Bone marrow aspirate smear:
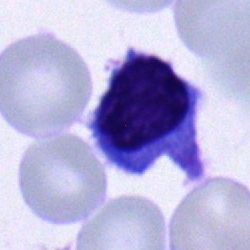

Q: What cell is this?
A: It is a lymphocyte.